Bone marrow smear. Single-cell crop: 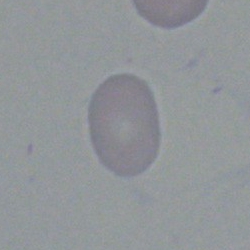
Morphological class — artefact.